Cropped around one cell; image size 400×400; peripheral blood film
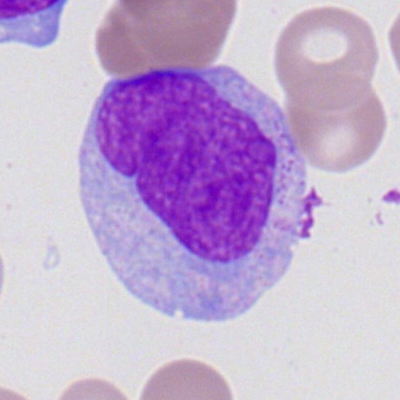

Morphology — monocyte.